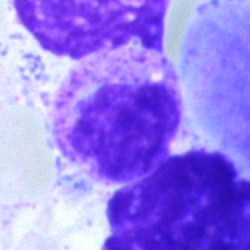Cell type — myelocyte.